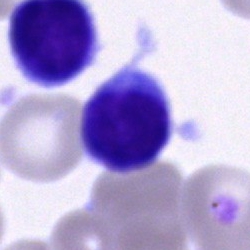 Lymphocyte.